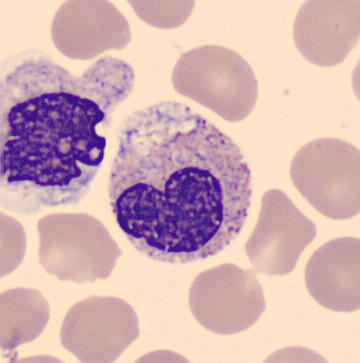
Impression → metamyelocyte.
MGG-stained. Peripheral blood smear. CellaVision DM96.